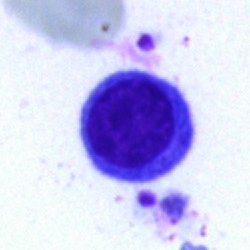
{"cell_type": "lymphocyte", "lineage": "lymphoid"}